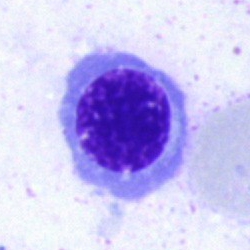

This is a basophilic granulocyte.